Cell of interest centered in the field. Bone marrow aspirate smear — 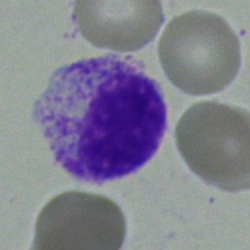

Q: Identify the cell.
A: Myelocyte.